Bone marrow smear.
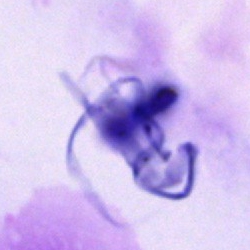
The cell shown is an artifact.